Peripheral blood film
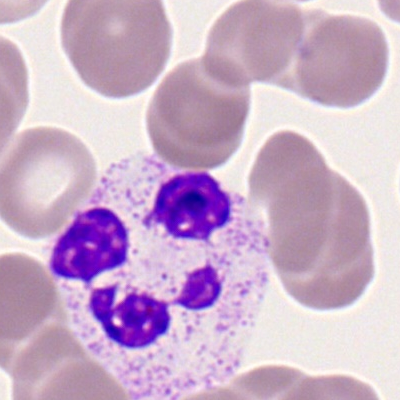Specimen: peripheral blood film.
Cell: polymorphonuclear neutrophil.
Lineage: myeloid.